Peripheral blood smear: 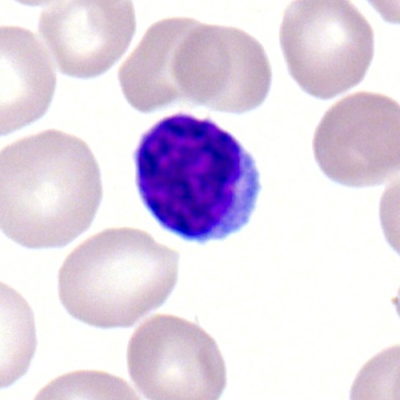
Q: Identify the cell.
A: This is a lymphocyte.